Bone marrow smear — 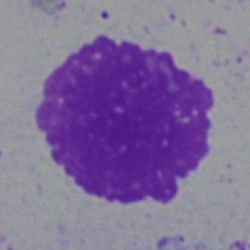

Impression → artifact.